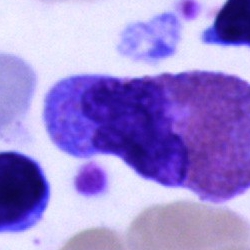

Bone marrow smear showing an eosinophilic granulocyte.